40× objective, oil immersion · bone marrow smear · single-cell crop: 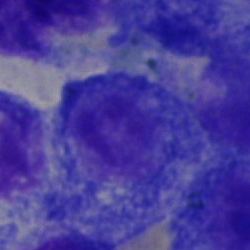Cell — artifact.